Bone marrow smear.
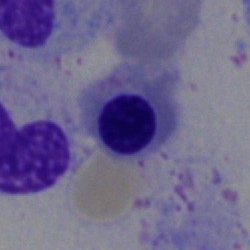 Q: Identify the cell.
A: A nucleated red cell.